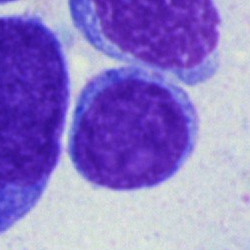

Morphology consistent with a blast.